Bone marrow smear:
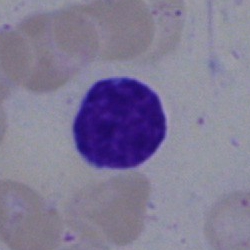A lymphocyte.